Single-cell crop. Bone marrow smear — 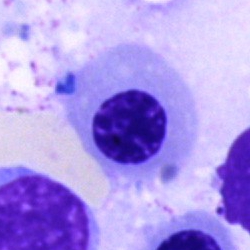
This is an erythroblast.